Bone marrow smear. Brightfield, 40× oil-immersion objective
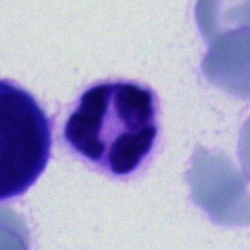
Morphology consistent with a neutrophil (segmented).